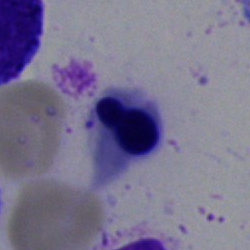
Q: What type of cell is this?
A: This is a nucleated red blood cell.